Bone marrow aspirate smear
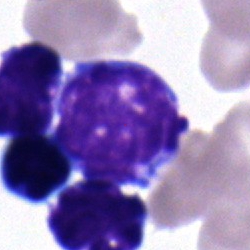Impression → lymphocyte.